Peripheral blood smear: 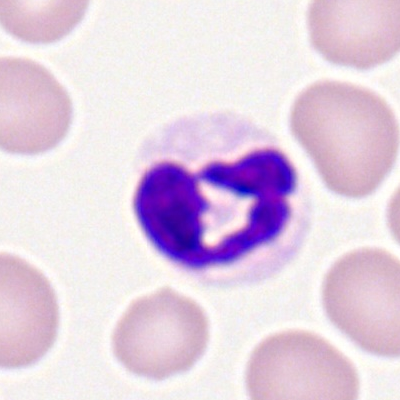

Specimen: peripheral blood film.
Cell type: polymorphonuclear neutrophil.
Lineage: myeloid.